Bone marrow aspirate smear:
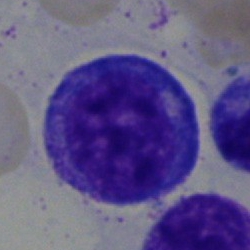 {"cell_type": "promyelocyte", "lineage": "myeloid"}